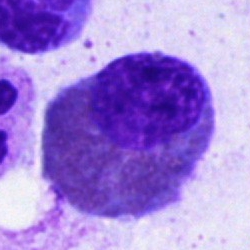
Showing an eosinophilic granulocyte.